Bone marrow smear; Pappenheim-stained
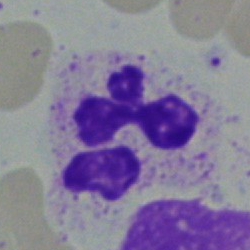 The cell type is neutrophil (segmented).